Bone marrow smear
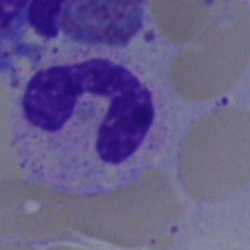Specimen: bone marrow aspirate smear.
Cell: neutrophil (segmented).
Lineage: myeloid.